Cell of interest centered in the field. Bone marrow smear. 250×250 px.
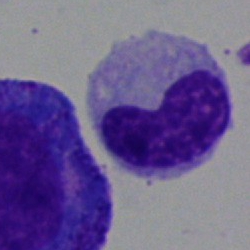Morphology consistent with a neutrophil (band).